Bone marrow smear: 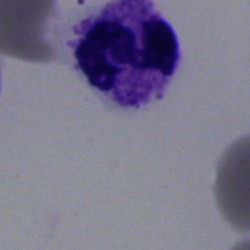 Q: Identify the cell.
A: This is a polymorphonuclear neutrophil.